Bone marrow aspirate smear — 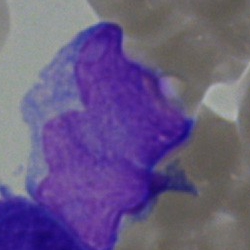
Q: What type of cell is this?
A: This is a blast cell.